Bone marrow smear.
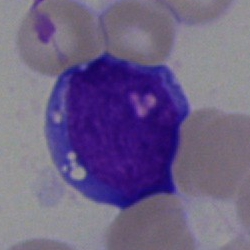Specimen: bone marrow aspirate smear.
Cell: blast.